250×250 px · bone marrow smear · 40× oil immersion.
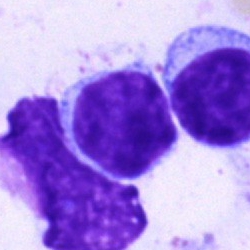

Morphological class = lymphocyte.